Bone marrow aspirate smear · MGG-stained · single-cell crop — 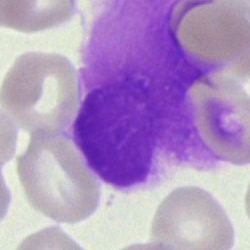
The cell type is artifact.